Bone marrow aspirate smear; 40× oil immersion; image size 250×250:
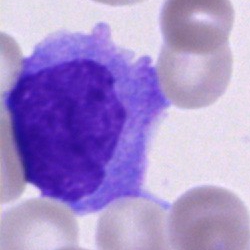 Morphological class — monocyte.